Bone marrow aspirate smear · image size 250×250 — 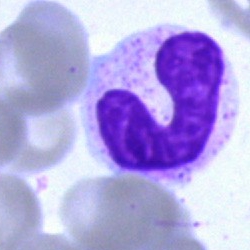
A stab cell.